Bone marrow aspirate smear — 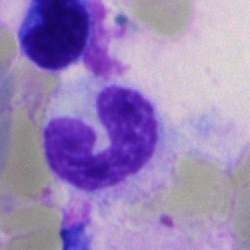

The classification is band-form neutrophil.